Bone marrow aspirate smear.
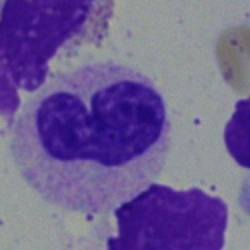
Morphology consistent with a band neutrophil.